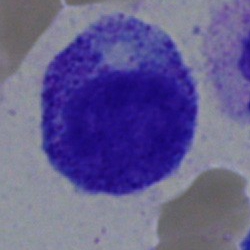 Morphology — myelocyte.